Bone marrow smear — 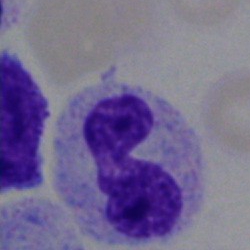
Morphology → polymorphonuclear neutrophil.